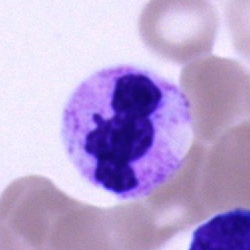Morphology consistent with a segmented neutrophil.